Bone marrow smear — 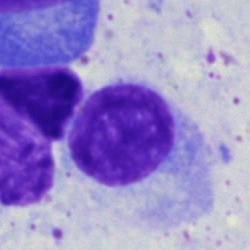

The cell is lymphocyte.